Bone marrow smear · 40× oil immersion.
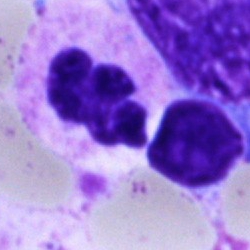Specimen: bone marrow smear.
Cell: neutrophil (segmented).
Lineage: myeloid.